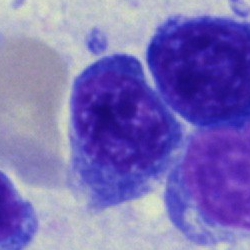 Showing a nucleated red blood cell.